May-Grünwald-Giemsa/Pappenheim stain. Bone marrow smear.
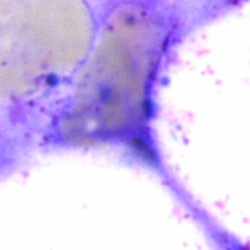This is an artifact.